250 by 250 pixels · bone marrow smear:
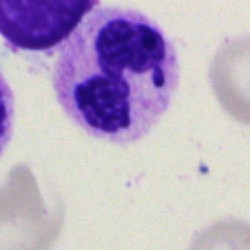
Showing a segmented neutrophil.